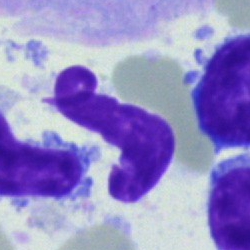

Morphology consistent with an artefact.